Bone marrow aspirate smear; cropped around one cell
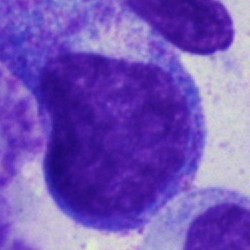A promyelocyte.